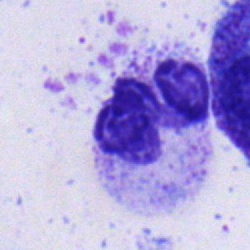Cell: neutrophil (segmented).